Bone marrow aspirate smear:
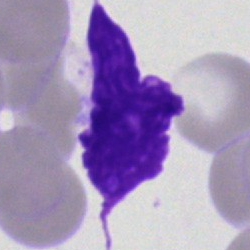Specimen: bone marrow smear.
Cell: artefact.